Bone marrow aspirate smear; brightfield, 40× oil-immersion objective: 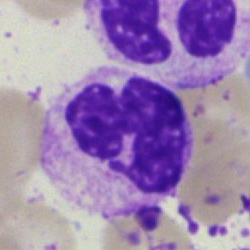 Neutrophil (segmented).